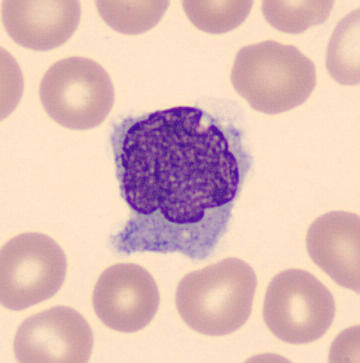

The cell shown is a monocyte. Image: Peripheral blood film; cropped around one cell.